Bone marrow aspirate smear — 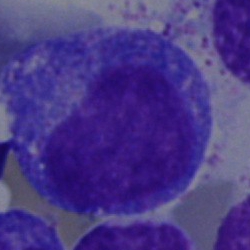Q: Identify the cell.
A: Progranulocyte.